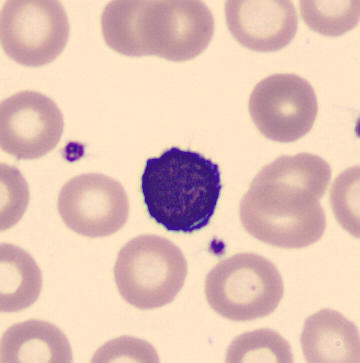
Peripheral blood smear.

Showing a lymphocyte.